Cropped around one cell. 250 by 250 pixels. Bone marrow aspirate smear:
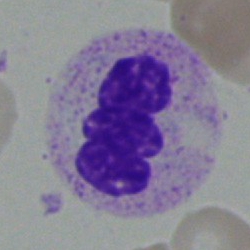
Cell = basophilic granulocyte.